250×250 px; field centered on one cell; bone marrow aspirate smear: 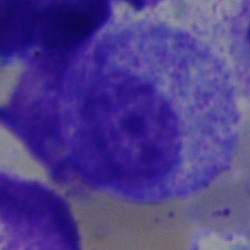
Classification: promyelocyte.